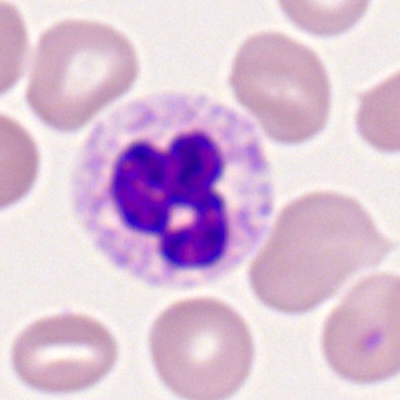

The cell shown is a segmented neutrophil.